Bone marrow smear.
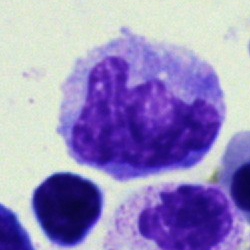

Morphology → monocyte.